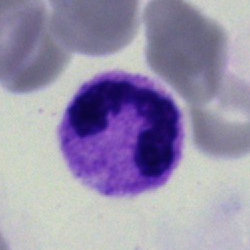
Bone marrow aspirate smear, cell at the center — polymorphonuclear neutrophil.